400 by 400 pixels · peripheral blood smear.
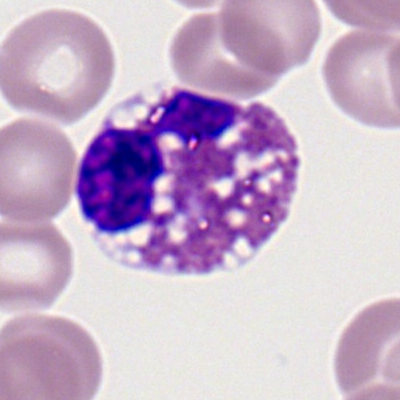

The morphological class is eosinophilic granulocyte.